Bone marrow smear:
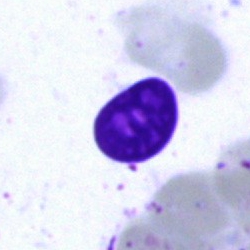

Showing an artefact.